Bone marrow smear: 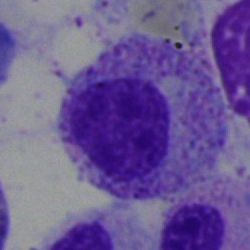 Myelocyte.